Bone marrow aspirate smear. Image size 250×250
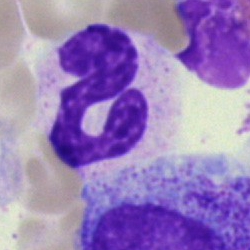 {"cell_type": "neutrophil (segmented)"}